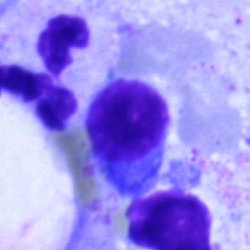
Cell at the center identified as a lymphocyte.